May-Grünwald-Giemsa stain · bone marrow smear.
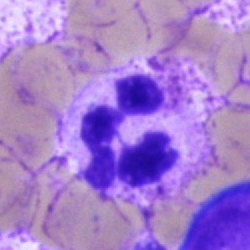 Segmented neutrophil.